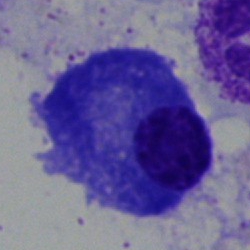

Classification — plasma cell.